Bone marrow smear:
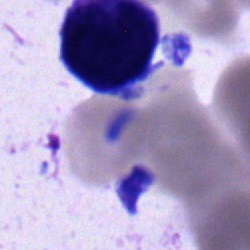

{"cell_type": "blast"}